100× oil immersion, 14.14 px/µm; peripheral blood film
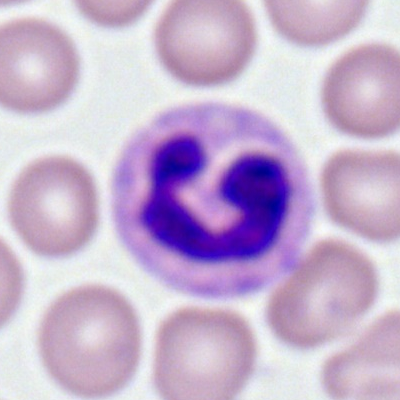 Morphological class = segmented neutrophil.